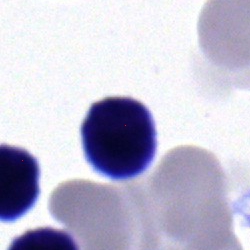
Lymphocyte.